Field centered on one cell · bone marrow smear · 250×250
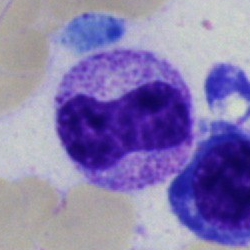

Stab cell.